Bone marrow aspirate smear. Pappenheim-stained:
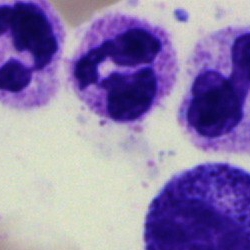

{"cell_type": "polymorphonuclear neutrophil"}